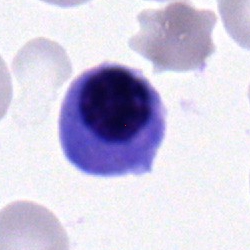Bone marrow smear showing an erythroblast.